Bone marrow aspirate smear.
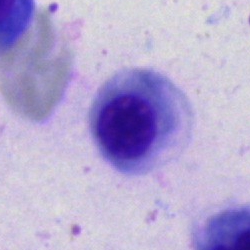
Showing a nucleated red blood cell.